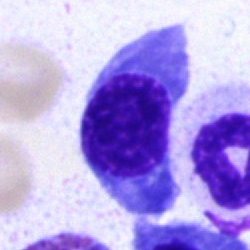Q: Which cell type is shown here?
A: Nucleated red blood cell.